Bone marrow aspirate smear. Field centered on one cell.
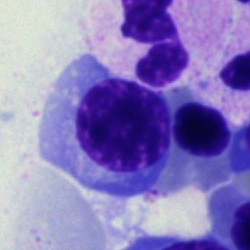

Morphology consistent with a nucleated red cell.